Pappenheim-stained · bone marrow aspirate smear · 250×250 — 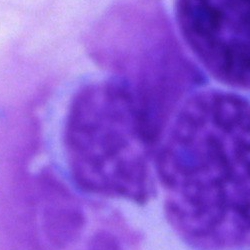Showing an artefact.